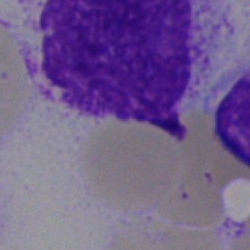 The cell is artefact.